Peripheral blood film · 100× objective, oil immersion
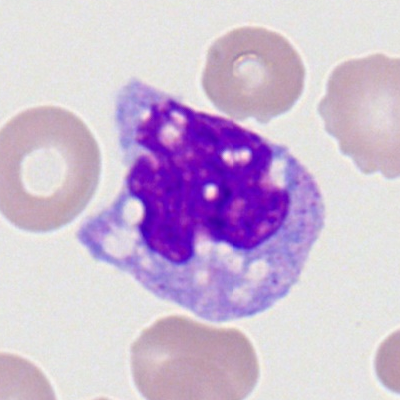
Impression → monocyte.